Bone marrow smear:
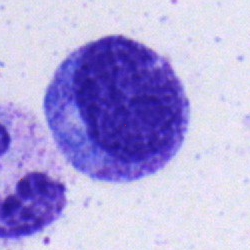
{"cell_type": "myelocyte"}